Bone marrow aspirate smear · single-cell crop:
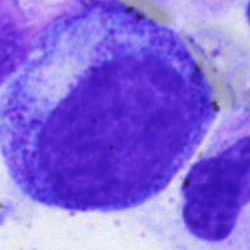 This is a progranulocyte.